Cropped around one cell · bone marrow aspirate smear: 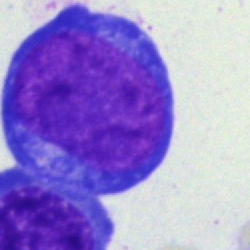Pronormoblast.